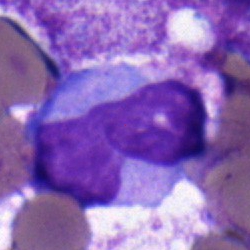
Cell at the center identified as a monocyte.